Pappenheim-stained · bone marrow aspirate smear — 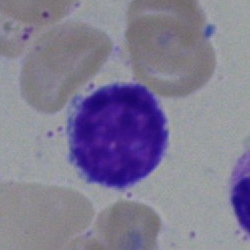Morphology → lymphocyte.